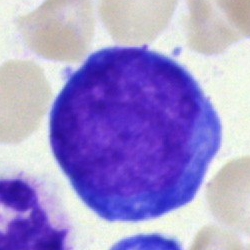

Specimen: bone marrow aspirate smear.
Classification: blast.